Bone marrow aspirate smear:
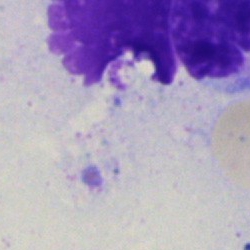

Q: What is shown here?
A: Artifact.